Bone marrow aspirate smear — 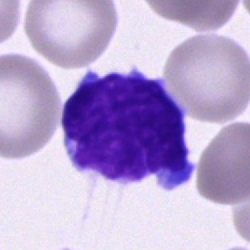
{"cell_type": "lymphocyte", "lineage": "lymphoid"}